Bone marrow smear: 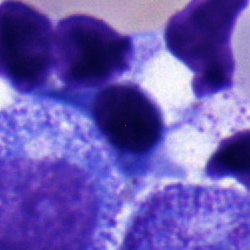Morphology → nucleated red blood cell.